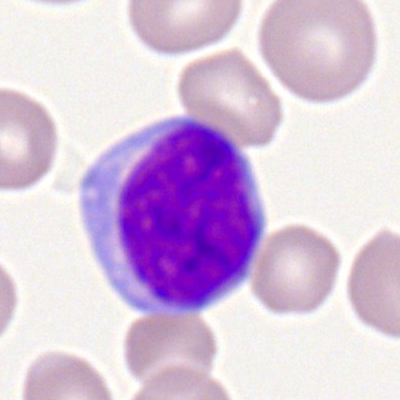
Cell: lymphocyte.